Bone marrow aspirate smear — 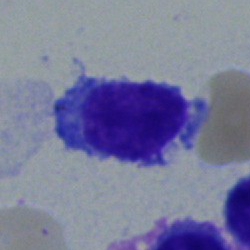

Cell = lymphocyte.